Bone marrow smear. Image size 250×250 — 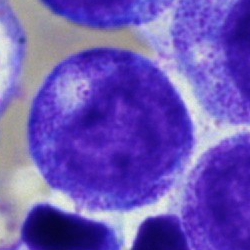 Classification — promyelocyte.